Bone marrow smear
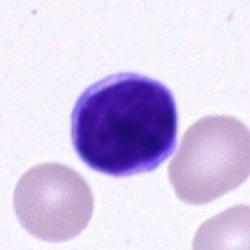

Specimen: bone marrow aspirate smear.
Classification: lymphocyte.